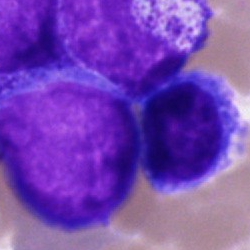

Specimen: bone marrow aspirate smear.
Cell type: blast.